Peripheral blood film.
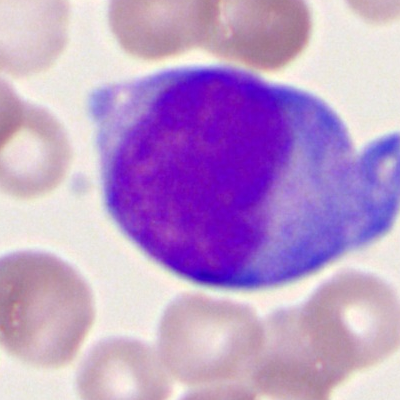Classification = myeloblast.